Bone marrow smear; brightfield, 40× oil-immersion objective; Pappenheim-stained: 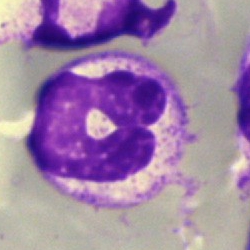
Q: What is shown here?
A: A band neutrophil.